Bone marrow smear — 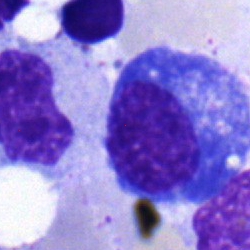
Plasma cell.